Image size 250×250. Field centered on one cell. Bone marrow smear
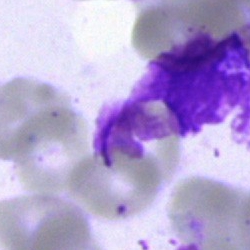 Q: What is shown here?
A: It is an artefact.